Bone marrow smear · cell of interest centered in the field — 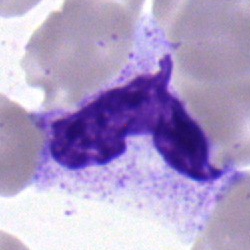Morphology consistent with a polymorphonuclear neutrophil.